Bone marrow aspirate smear.
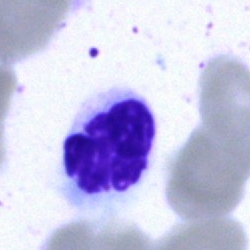
Q: What cell is this?
A: A neutrophil (segmented).